Image size 250×250 · bone marrow aspirate smear · May-Grünwald-Giemsa/Pappenheim stain — 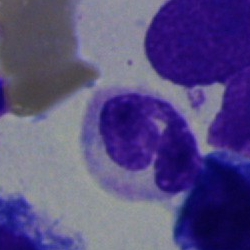Neutrophil (segmented).